Bone marrow smear: 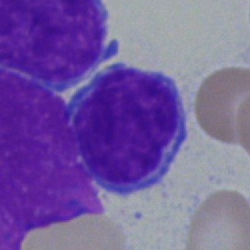
{"cell_type": "lymphocyte"}